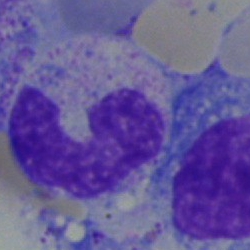 Cell type: band neutrophil.